Bone marrow smear:
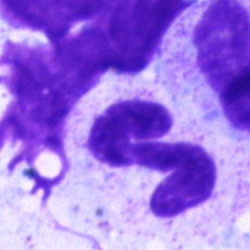

Q: What is the morphological classification of this cell?
A: This is a neutrophil (segmented).